Brightfield, 40× oil-immersion objective · bone marrow aspirate smear · May-Grünwald-Giemsa/Pappenheim stain.
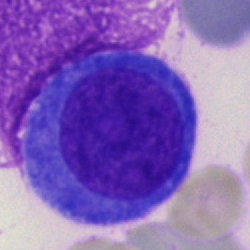
Classification: blast cell.